Bone marrow smear:
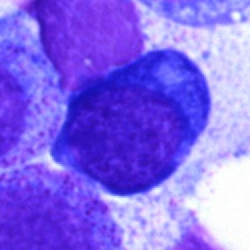 The cell is nucleated red cell.